Bone marrow aspirate smear; MGG-stained — 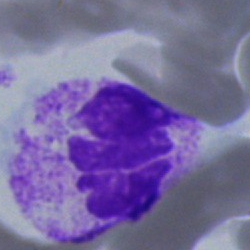 The classification is segmented neutrophil.